Bone marrow aspirate smear:
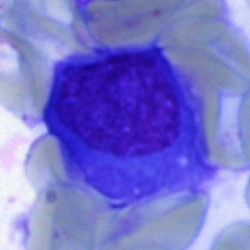
Morphology consistent with a plasmacyte.